Bone marrow aspirate smear: 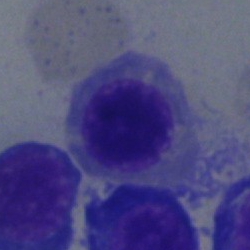This is a nucleated red blood cell.